Bone marrow smear · Pappenheim-stained
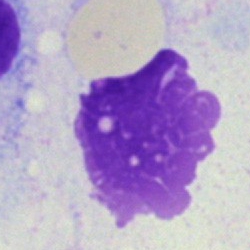

Cell = artifact.